Bone marrow aspirate smear · field centered on one cell — 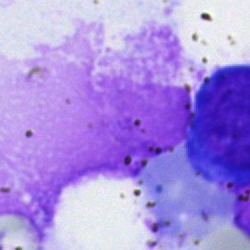

Cell at the center identified as an artifact.